Bone marrow smear; 40× objective, oil immersion
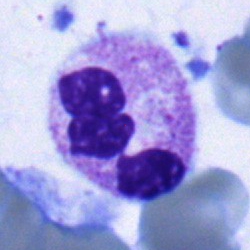Morphological class: segmented neutrophil.